Bone marrow smear.
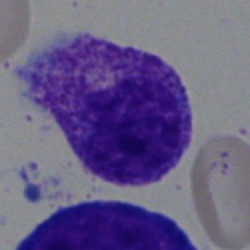Specimen: bone marrow aspirate smear.
Morphological class: metamyelocyte.
Lineage: myeloid.